Image size 250×250. Bone marrow smear. May-Grünwald-Giemsa/Pappenheim stain — 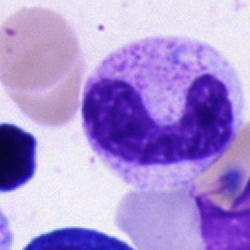

Q: What cell is this?
A: It is a neutrophil (band).